Bone marrow aspirate smear — 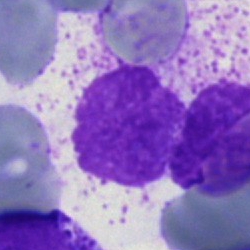 This is an artifact.